Bone marrow aspirate smear.
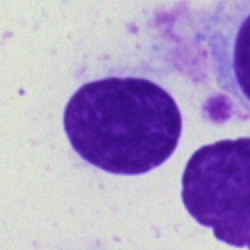The cell is artifact.